Bone marrow aspirate smear. Pappenheim-stained: 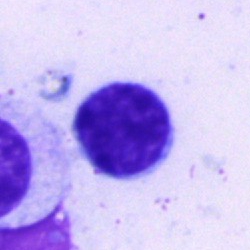
Specimen: bone marrow smear.
Cell: lymphocyte.
Lineage: lymphoid.